Bone marrow smear. Brightfield microscopy, 40× oil immersion.
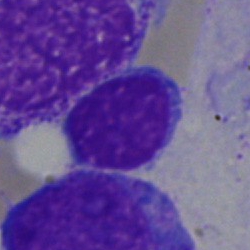 This is a lymphocyte.